250×250; bone marrow aspirate smear — 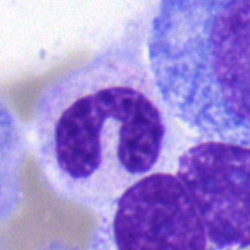
Specimen: bone marrow smear.
Classification: band neutrophil.
Lineage: myeloid.